Cell of interest centered in the field. Bone marrow aspirate smear. 40× oil immersion — 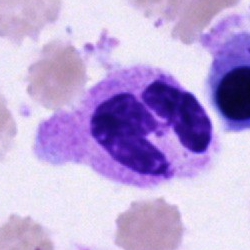
A polymorphonuclear neutrophil.